Bone marrow aspirate smear · cropped around one cell.
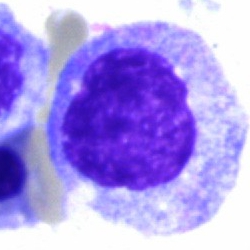
Cell at the center identified as a progranulocyte.